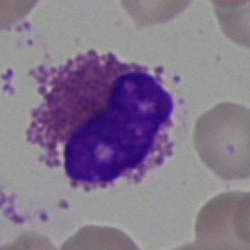 The cell shown is an eosinophilic granulocyte.